Bone marrow aspirate smear; brightfield microscopy, 40× oil immersion; cell of interest centered in the field
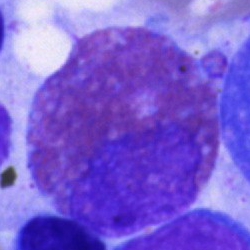 Cell at the center identified as an eosinophil.